Bone marrow smear; 250×250
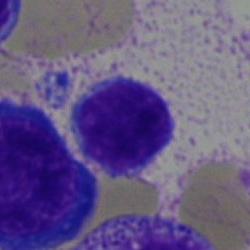

Cell type — lymphocyte.